Pappenheim-stained · bone marrow aspirate smear
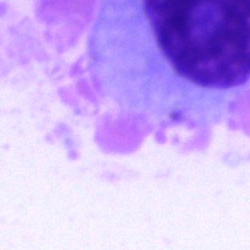 This is a plasmacyte.